Brightfield microscopy, 40× oil immersion · bone marrow aspirate smear
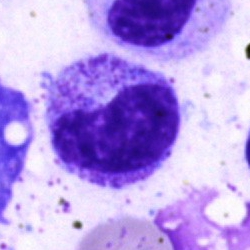Morphology consistent with a metamyelocyte.